MGG-stained · 250×250 · bone marrow aspirate smear.
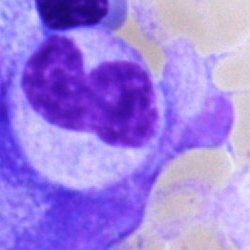The cell shown is a band-form neutrophil.